Cropped around one cell · 250 by 250 pixels · bone marrow aspirate smear — 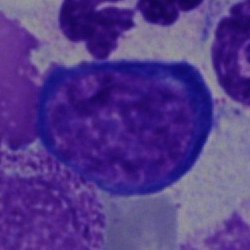Specimen: bone marrow smear.
Cell type: pronormoblast.
Lineage: erythroid.